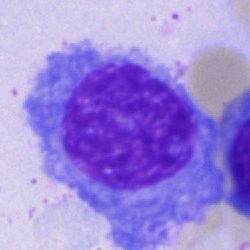
Cell at the center identified as a plasmacyte.